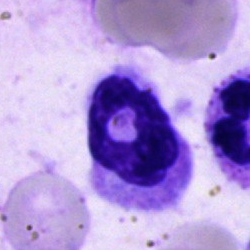
Single-cell crop from a bone marrow smear: segmented neutrophil.